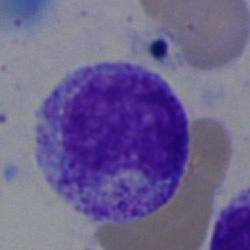A myelocyte.